250 by 250 pixels; bone marrow aspirate smear
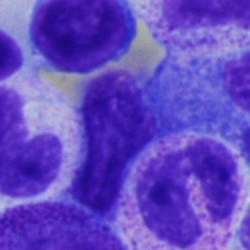 Showing an unidentifiable cell.